Peripheral blood film
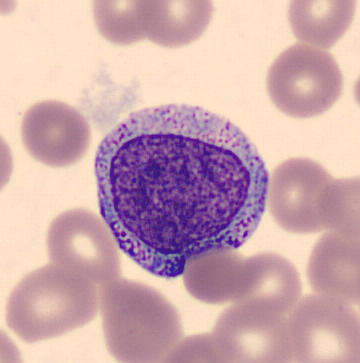
The morphological class is promyelocyte.